40× oil immersion; image size 250×250; bone marrow smear
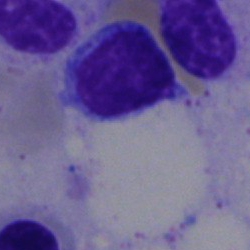

Classification: lymphocyte.